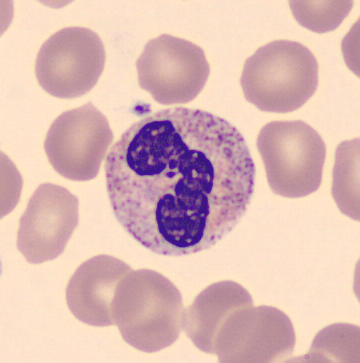
360×363 px · peripheral blood film · cell of interest centered in the field. Impression — segmented neutrophil.